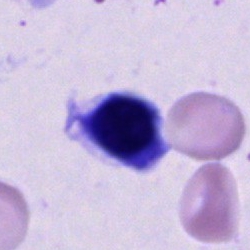
Impression — unidentifiable cell.